40× oil immersion; bone marrow smear:
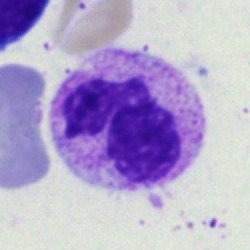 Neutrophil (segmented).